Bone marrow aspirate smear.
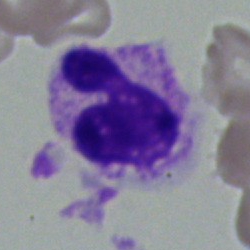 Cell: segmented neutrophil.